Bone marrow aspirate smear · May-Grünwald-Giemsa/Pappenheim stain: 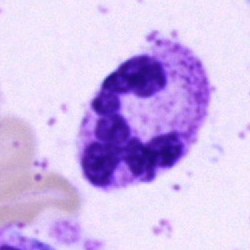
Morphology — segmented neutrophil.